250×250 px. Bone marrow smear: 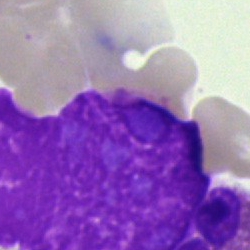 Specimen: bone marrow aspirate smear.
Cell: artefact.